Bone marrow aspirate smear: 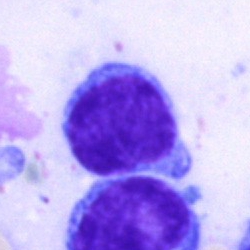 Q: What type of cell is this?
A: This is a lymphocyte.